MGG-stained. Single-cell crop. Bone marrow smear: 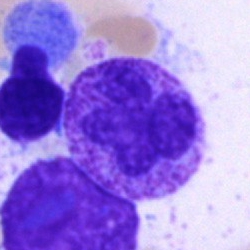A polymorphonuclear neutrophil.